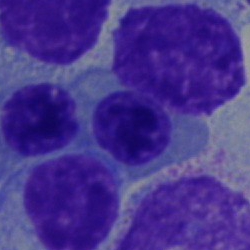{"cell_type": "nucleated red blood cell", "lineage": "erythroid"}